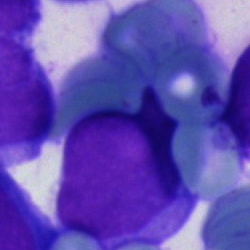 Specimen: bone marrow smear.
Cell: blast cell.